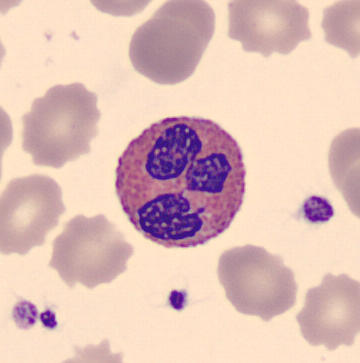CellaVision DM96.
Specimen: peripheral blood film.
Cell: eosinophilic granulocyte.
Lineage: myeloid.